250×250 px. Bone marrow aspirate smear
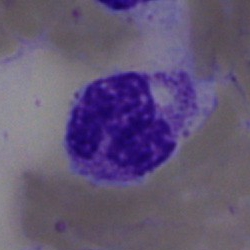Specimen: bone marrow aspirate smear.
Classification: segmented neutrophil.
Lineage: myeloid.